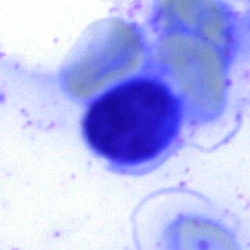
Morphological class — unidentifiable cell.